Bone marrow aspirate smear; 250 by 250 pixels:
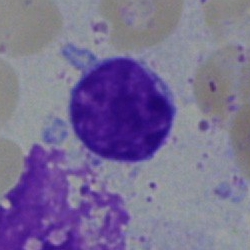

Q: What is the morphological classification of this cell?
A: It is a lymphocyte.